Bone marrow smear:
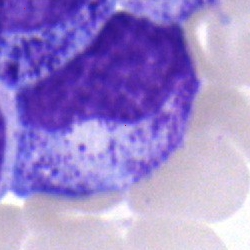
Showing a myelocyte.